250 by 250 pixels. May-Grünwald-Giemsa/Pappenheim stain. Bone marrow aspirate smear
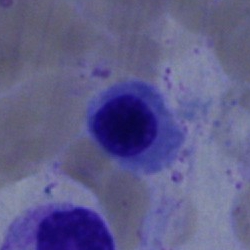 Cell type = nucleated red cell.